Field centered on one cell. May-Grünwald-Giemsa stain. Bone marrow aspirate smear.
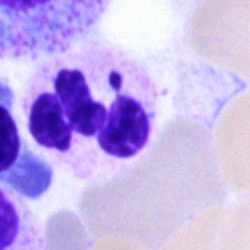 Q: What type of cell is this?
A: This is a neutrophil (segmented).